250×250 px. Bone marrow smear:
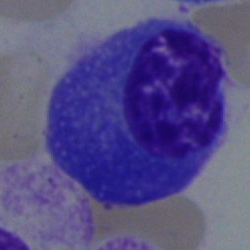

Specimen: bone marrow aspirate smear.
Cell: plasmacyte.